Bone marrow smear: 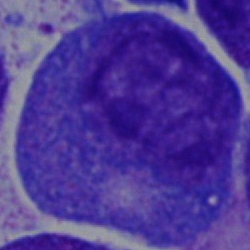 Morphological class: promyelocyte.